Bone marrow aspirate smear:
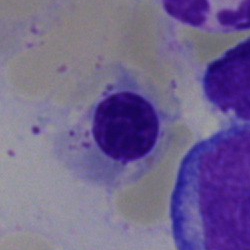 Cell: nucleated red cell.